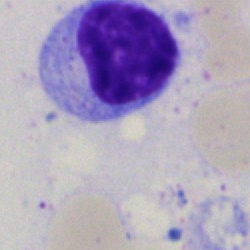
Specimen: bone marrow aspirate smear.
Classification: lymphocyte.